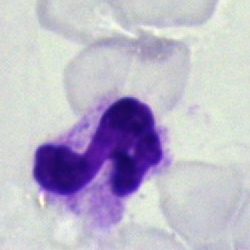Q: Which cell type is shown here?
A: This is a neutrophil (segmented).